40× oil immersion · bone marrow smear · cropped around one cell: 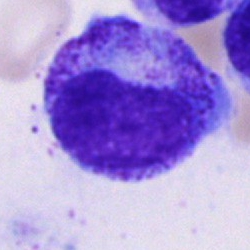The cell shown is a progranulocyte.